Peripheral blood film · 400 by 400 pixels · 100× objective, oil immersion.
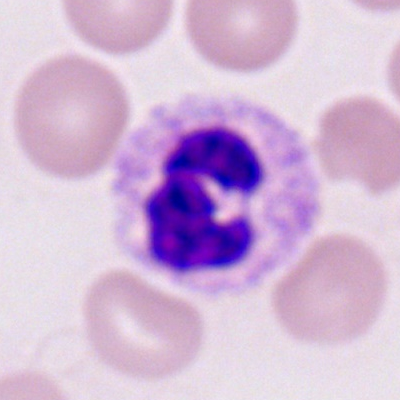

A segmented neutrophil.